Bone marrow smear. 40× oil immersion. Cropped around one cell.
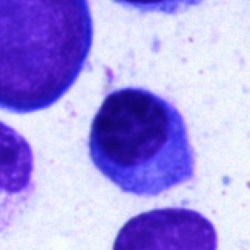

Q: What is shown here?
A: This is a plasma cell.